Bone marrow smear. Image size 250×250 — 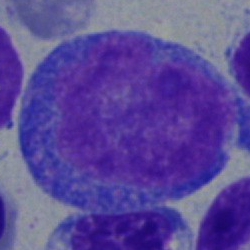Showing a blast.